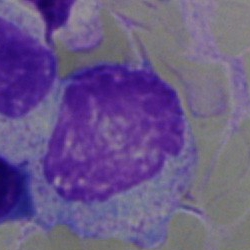

Specimen: bone marrow aspirate smear.
Classification: myelocyte.
Lineage: myeloid.